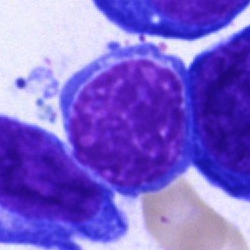This is a normoblast.